Bone marrow smear.
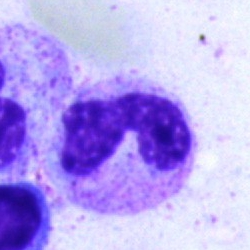 The classification is neutrophil (segmented).